Peripheral blood film:
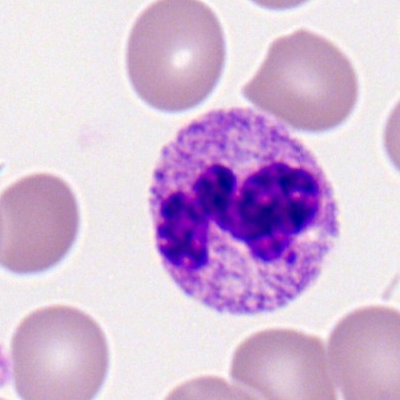 Cell type = segmented neutrophil.